Peripheral blood smear:
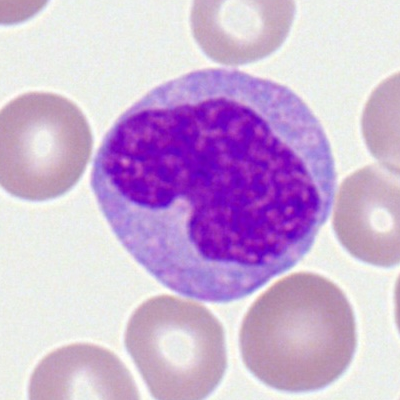 Monocyte.